May-Grünwald-Giemsa/Pappenheim stain · bone marrow smear: 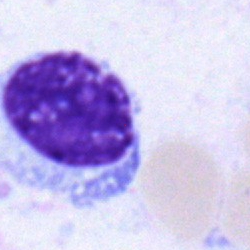

Specimen: bone marrow smear.
Morphological class: lymphocyte.
Lineage: lymphoid.